Image size 250×250 · bone marrow smear
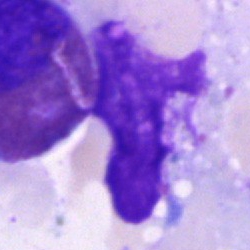Q: What is shown here?
A: It is an artifact.